Bone marrow aspirate smear.
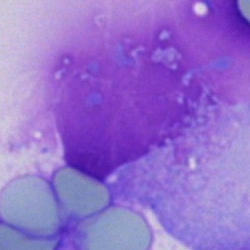

The cell shown is an artefact.